250×250; bone marrow smear — 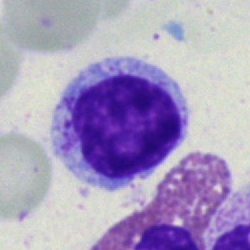
{"cell_type": "lymphocyte"}